Bone marrow smear · Pappenheim-stained
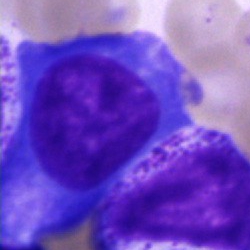{"cell_type": "plasma cell", "lineage": "lymphoid"}